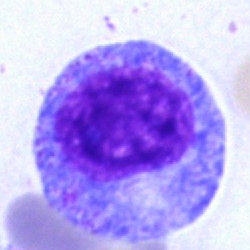 Progranulocyte.